May-Grünwald-Giemsa stain. Single-cell crop. Bone marrow aspirate smear
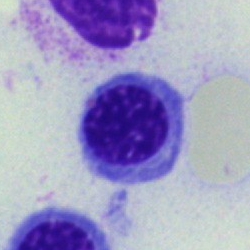 Cell type: nucleated red blood cell.